Bone marrow aspirate smear:
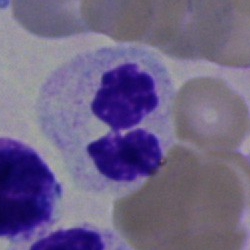
Cell — segmented neutrophil.